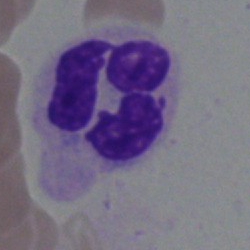

Cell type — neutrophil (segmented).